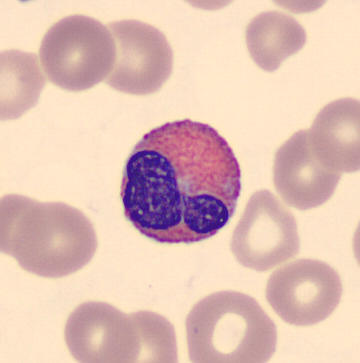 Identified as an eosinophilic granulocyte.